Pappenheim-stained · cell of interest centered in the field · bone marrow aspirate smear — 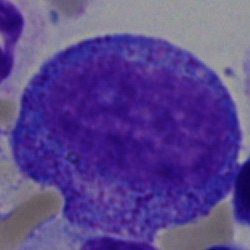The cell type is promyelocyte.